Bone marrow aspirate smear. Pappenheim-stained. 40× oil immersion.
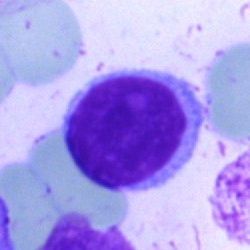
Morphology — lymphocyte.